Bone marrow smear. Brightfield, 40× oil-immersion objective: 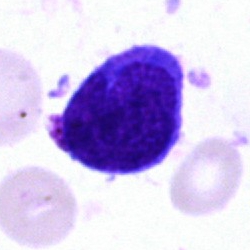{"cell_type": "blast"}